Single-cell crop; bone marrow aspirate smear; May-Grünwald-Giemsa/Pappenheim stain:
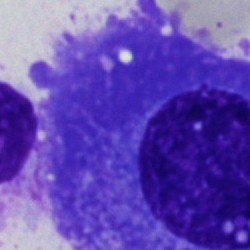Plasma cell.